Bone marrow aspirate smear. 250×250:
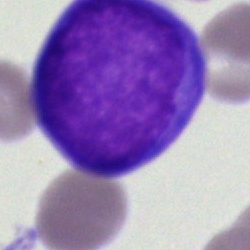 Morphology — blast.